Cropped around one cell. May-Grünwald-Giemsa/Pappenheim stain. Bone marrow smear — 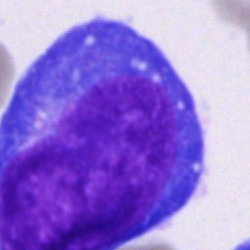 Cell type = blast.